Bone marrow aspirate smear · brightfield, 40× oil-immersion objective:
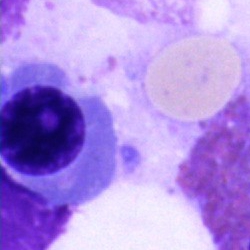Specimen: bone marrow smear.
Classification: normoblast.
Lineage: erythroid.